250 by 250 pixels. Cropped around one cell. Bone marrow aspirate smear.
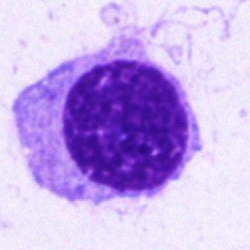
This is a plasma cell.